Bone marrow aspirate smear — 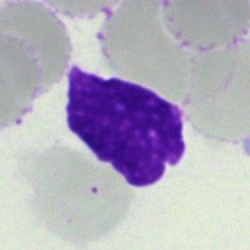
The cell shown is an artifact.